Brightfield microscopy, 40× oil immersion; bone marrow aspirate smear — 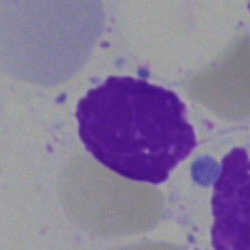Showing an artefact.